40× objective, oil immersion; May-Grünwald-Giemsa stain; bone marrow smear
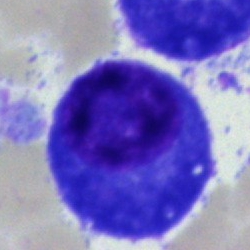Morphology — plasmacyte.